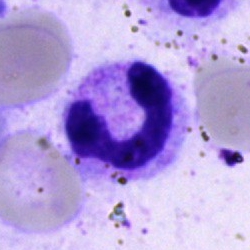 Cell type: polymorphonuclear neutrophil.